Image size 250×250. Bone marrow smear: 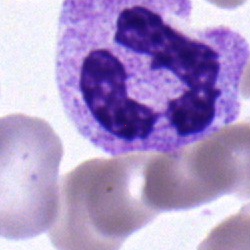
Specimen: bone marrow aspirate smear.
Cell type: polymorphonuclear neutrophil.